Bone marrow aspirate smear
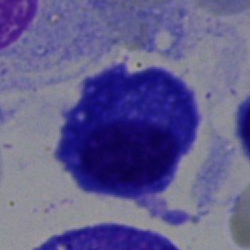 Morphology consistent with a plasma cell.